250×250; bone marrow aspirate smear; brightfield microscopy, 40× oil immersion — 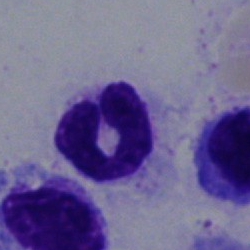 Q: What is shown here?
A: A neutrophil (segmented).